40× objective, oil immersion · bone marrow smear · cropped around one cell.
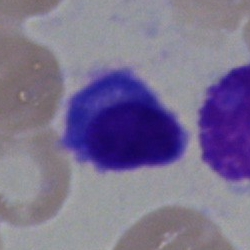Showing a plasmacyte.